Single-cell crop. 250×250 px. Bone marrow aspirate smear: 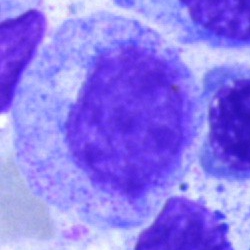
Impression → progranulocyte.